Bone marrow smear
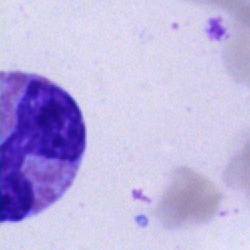Cell — eosinophil.